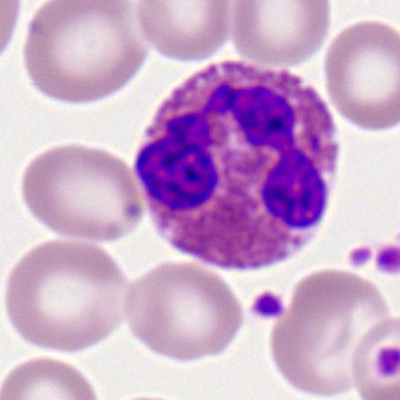 Eosinophil.